Bone marrow aspirate smear:
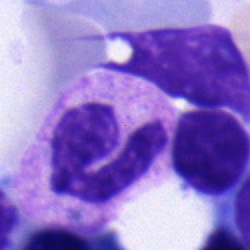 Cell at the center identified as a neutrophil (segmented).